Bone marrow smear; brightfield microscopy, 40× oil immersion; MGG-stained — 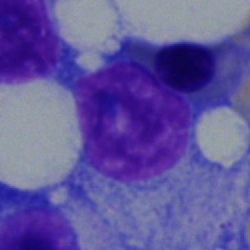 Morphological class: plasma cell.